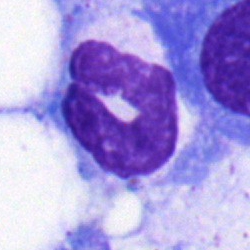 Morphological class = stab cell.